Peripheral blood smear; M8 digital microscope (Precipoint), 100× oil immersion: 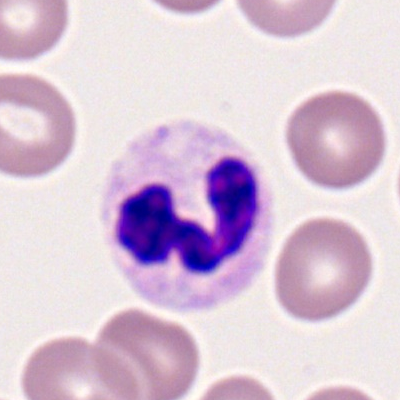 Showing a segmented neutrophil.